Peripheral blood film: 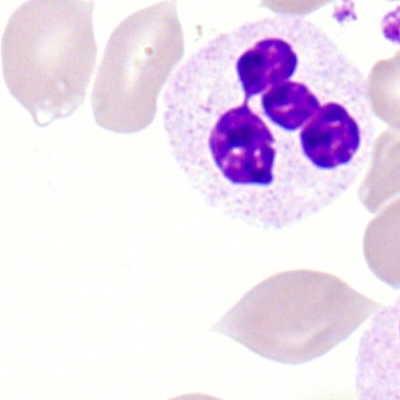 Morphological class: segmented neutrophil.